40× objective, oil immersion; cropped around one cell; bone marrow aspirate smear:
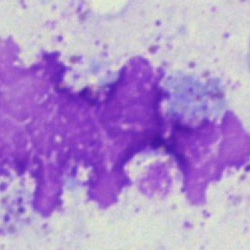The cell type is artifact.